Bone marrow aspirate smear. 250×250: 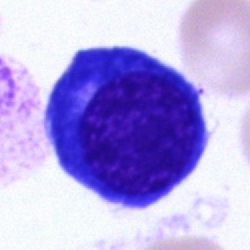

Cell at the center identified as an erythroblast.